Bone marrow smear
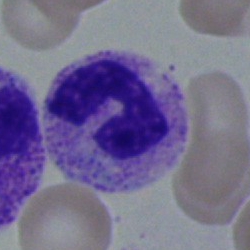Specimen: bone marrow smear.
Morphological class: band-form neutrophil.
Lineage: myeloid.